Bone marrow smear: 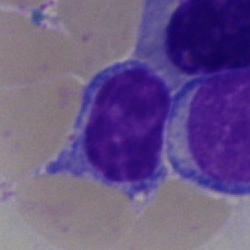
This is a lymphocyte.